Bone marrow smear.
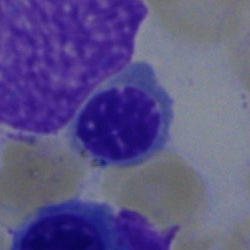

Nucleated red cell.